250×250 px. Bone marrow aspirate smear. Pappenheim-stained
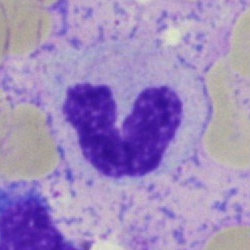

Band neutrophil.